Bone marrow aspirate smear.
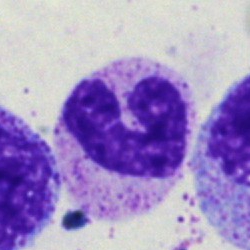
Cell type — band neutrophil.